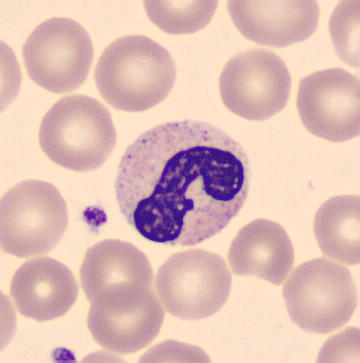 Identified as a band-form neutrophil.
Acquisition: Peripheral blood film · May-Grünwald-Giemsa-stained.